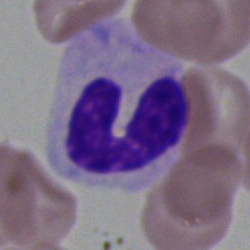 Q: What is the morphological classification of this cell?
A: It is a band neutrophil.